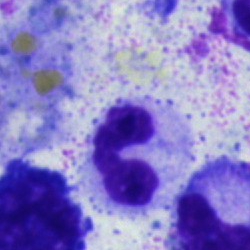 Cell at the center identified as a polymorphonuclear neutrophil.